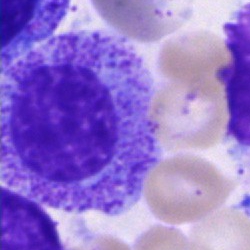
{"cell_type": "promyelocyte", "lineage": "myeloid"}